Bone marrow smear — 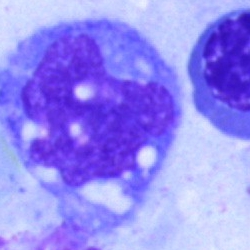

The cell shown is a monocyte.